Bone marrow aspirate smear — 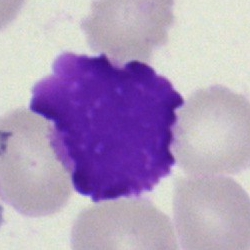

Showing an artifact.